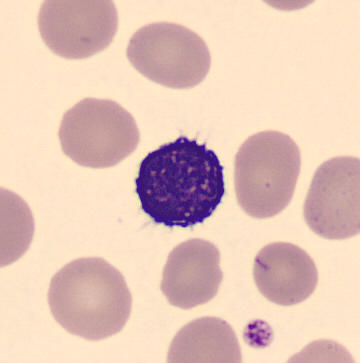
Morphology — lymphocyte.